Bone marrow smear.
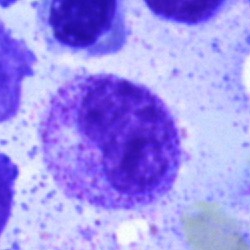 The morphological class is myelocyte.